Bone marrow smear — 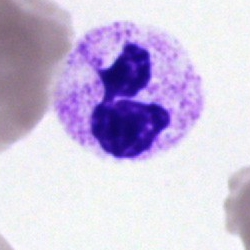 Morphology consistent with a segmented neutrophil.